Bone marrow aspirate smear · May-Grünwald-Giemsa/Pappenheim stain.
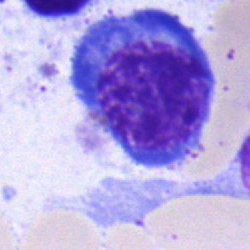Specimen: bone marrow smear.
Morphological class: nucleated red cell.
Lineage: erythroid.